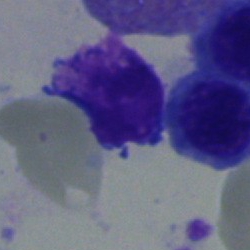 An artefact.